Bone marrow aspirate smear: 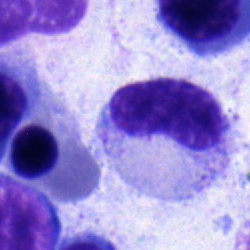 Specimen: bone marrow smear.
Classification: metamyelocyte.
Lineage: myeloid.